Bone marrow aspirate smear — 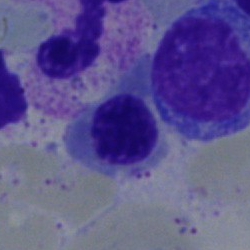

Showing a nucleated red blood cell.